Bone marrow smear. 250 by 250 pixels
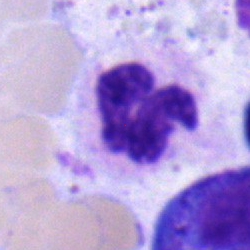 {"cell_type": "neutrophil (segmented)", "lineage": "myeloid"}